Single-cell crop; bone marrow aspirate smear; image size 250×250:
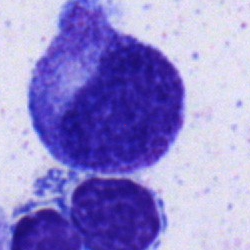

Classification: myelocyte.